Bone marrow smear
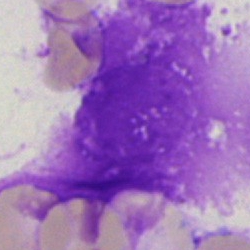Morphology consistent with an artifact.